Brightfield microscopy, 40× oil immersion; bone marrow aspirate smear; May-Grünwald-Giemsa/Pappenheim stain: 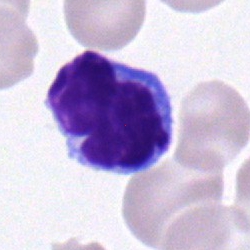
Q: What is shown here?
A: A lymphocyte.